Bone marrow aspirate smear. Single-cell crop
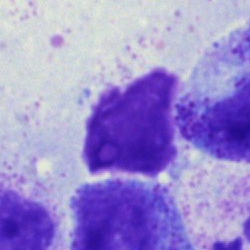Showing an artifact.